Bone marrow smear.
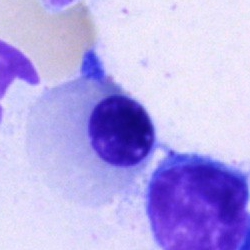{"cell_type": "nucleated red cell", "lineage": "erythroid"}